Bone marrow aspirate smear:
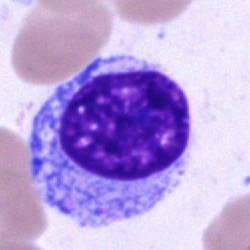
{"cell_type": "blast"}